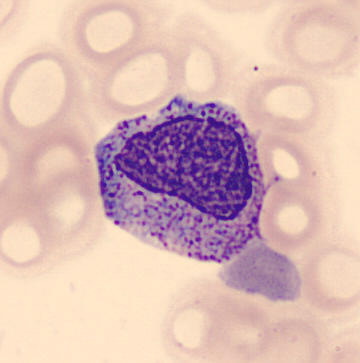
Impression — myelocyte. Image: Peripheral blood smear.